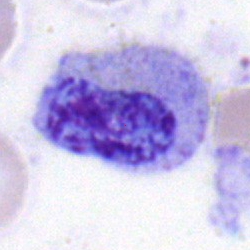Specimen: bone marrow smear.
Morphological class: metamyelocyte.